Bone marrow aspirate smear — 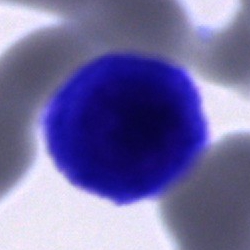

Specimen: bone marrow smear.
Morphological class: plasma cell.
Lineage: lymphoid.